Bone marrow smear: 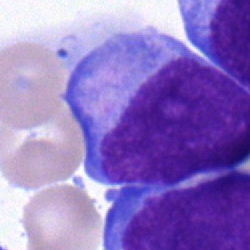

Cell at the center identified as a blast.